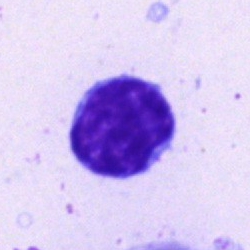
A lymphocyte.